Brightfield, 40× oil-immersion objective · bone marrow aspirate smear: 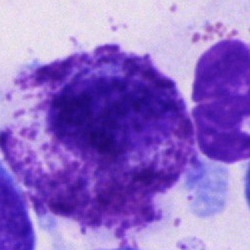
Cell — cell not matching the other categories.